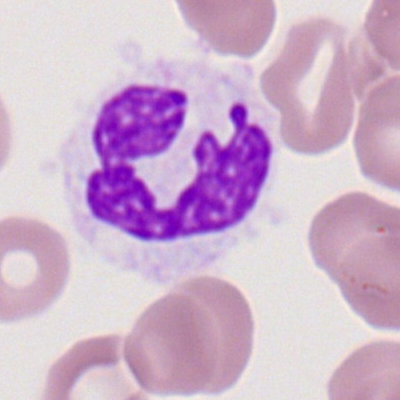Morphological class = segmented neutrophil.